Bone marrow smear.
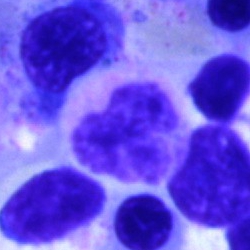Q: What is the morphological classification of this cell?
A: It is a segmented neutrophil.